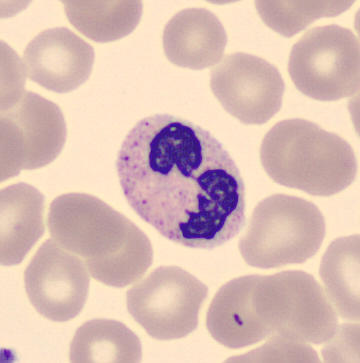Acquisition: Peripheral blood film. May-Grünwald-Giemsa-stained.

Identified as a polymorphonuclear neutrophil.